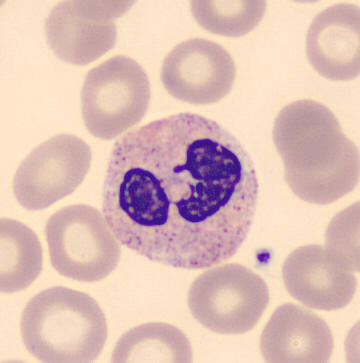
Cell type = neutrophil (segmented). Acquisition: Field centered on one cell. Peripheral blood film.